40× oil immersion · bone marrow aspirate smear — 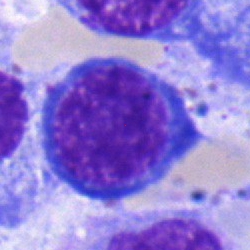

Q: What type of cell is this?
A: It is a nucleated red cell.